Bone marrow smear
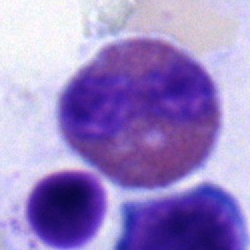 The classification is eosinophilic granulocyte.